Cell of interest centered in the field · bone marrow smear — 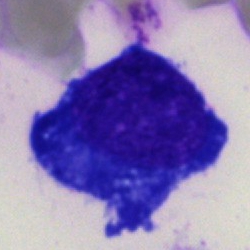

The cell type is plasmacyte.